Single-cell crop. Bone marrow smear — 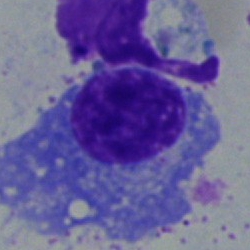 Specimen: bone marrow smear.
Cell: plasmacyte.
Lineage: lymphoid.